Bone marrow smear. 250 by 250 pixels: 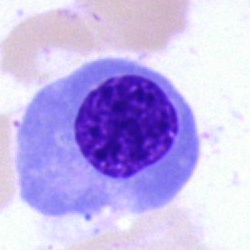Showing an erythroblast.